Romanowsky stain. Peripheral blood film — 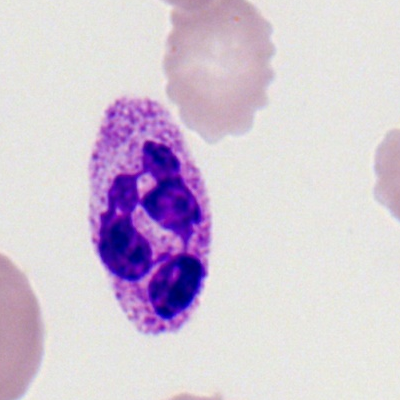
Q: What is shown here?
A: It is a neutrophil (segmented).